Peripheral blood smear.
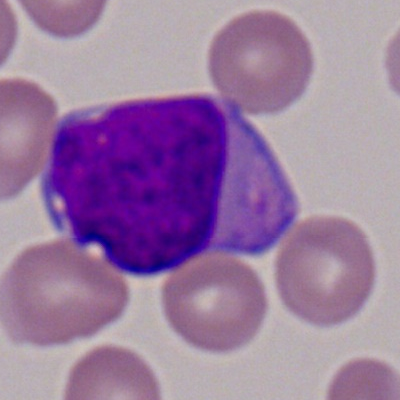
Morphology consistent with a myeloblast.